Cell of interest centered in the field. Bone marrow smear.
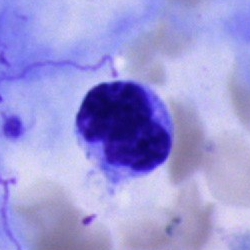
Cell = unidentifiable cell.